Bone marrow aspirate smear · 40× objective, oil immersion: 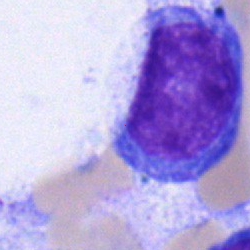
The cell is blast cell.